Bone marrow aspirate smear — 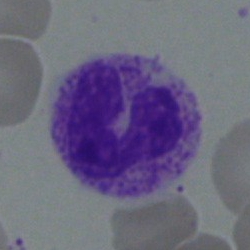

Q: What is the morphological classification of this cell?
A: It is a neutrophil (band).